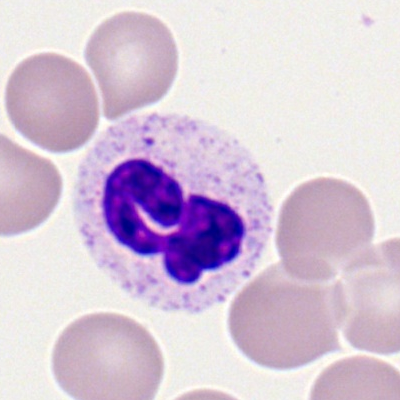

Specimen: peripheral blood smear.
Morphological class: polymorphonuclear neutrophil.
Lineage: myeloid.